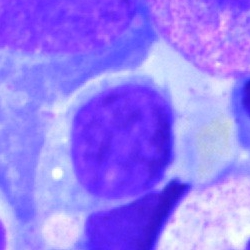

Classification: lymphocyte.